Cell of interest centered in the field. Bone marrow smear: 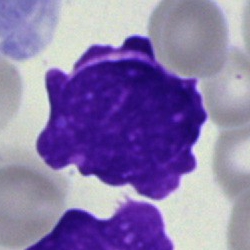

Q: What is shown here?
A: It is an artefact.